Bone marrow smear. 250 by 250 pixels
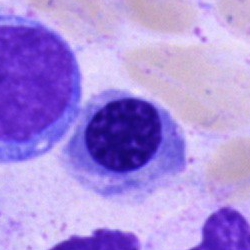Morphological class = nucleated red blood cell.